Bone marrow aspirate smear; 250×250 px; MGG-stained.
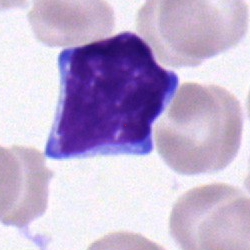Morphological class = lymphocyte.